250×250 px. Bone marrow smear. 40× objective, oil immersion: 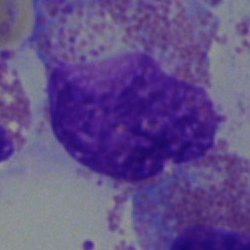 Specimen: bone marrow aspirate smear.
Cell type: eosinophil.